Bone marrow aspirate smear; image size 250×250.
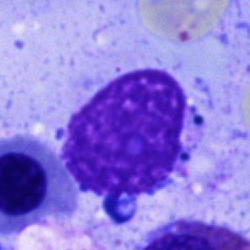 The classification is artifact.